Bone marrow smear — 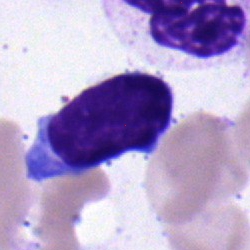 Cell at the center identified as a lymphocyte.